Bone marrow smear. Image size 250×250. Cell of interest centered in the field: 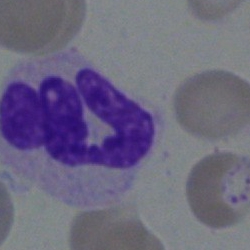 Showing a polymorphonuclear neutrophil.